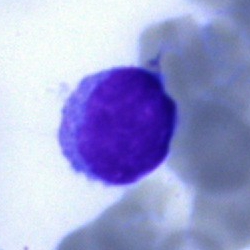
Q: Which cell type is shown here?
A: A lymphocyte.